Bone marrow aspirate smear:
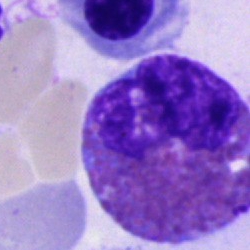Q: What is shown here?
A: An eosinophil.